Peripheral blood film: 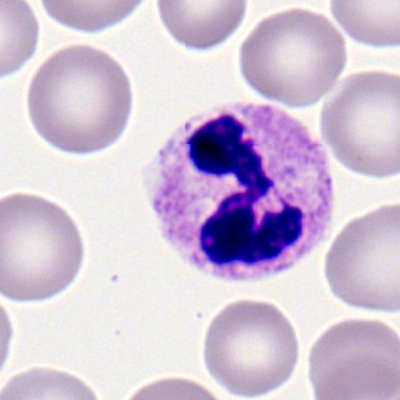
The cell shown is a neutrophil (segmented).